Peripheral blood film; field centered on one cell — 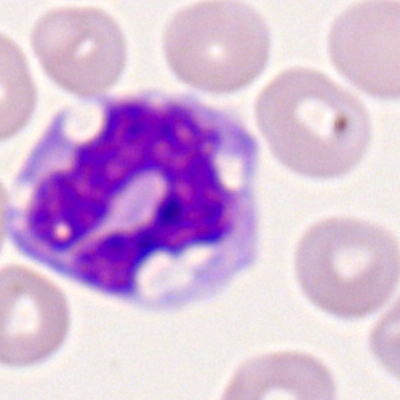 Specimen: peripheral blood film.
Cell: monocyte.